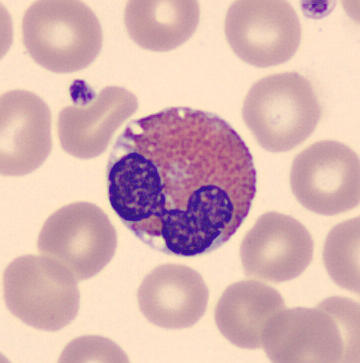 Specimen: peripheral blood smear.
Morphological class: eosinophilic granulocyte.
Lineage: myeloid.